May-Grünwald-Giemsa/Pappenheim stain · bone marrow smear — 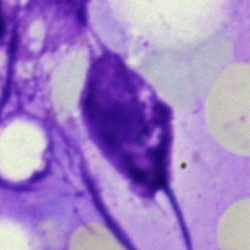 Morphology — artifact.